Bone marrow smear
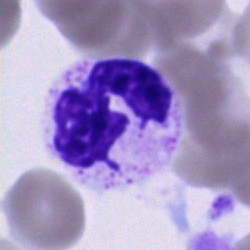

Morphology → polymorphonuclear neutrophil.